Bone marrow smear:
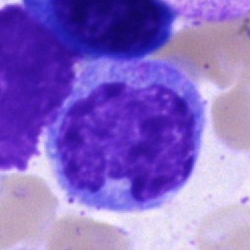
Q: Identify the cell.
A: This is a monocyte.